Bone marrow aspirate smear — 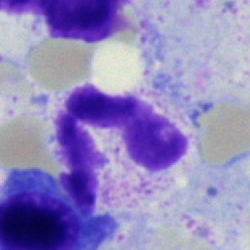{"cell_type": "segmented neutrophil"}